Bone marrow aspirate smear: 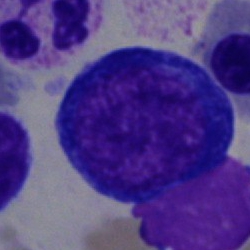
Specimen: bone marrow smear.
Morphological class: pronormoblast.